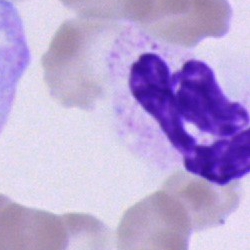

Q: What cell is this?
A: This is a segmented neutrophil.